Bone marrow aspirate smear: 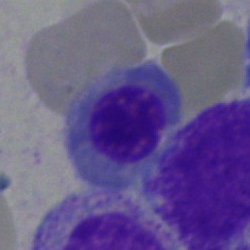 Showing a nucleated red blood cell.